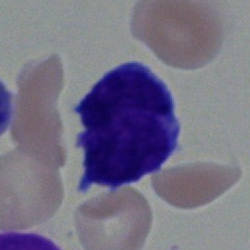

Cell type: blast.